Single-cell crop · bone marrow smear:
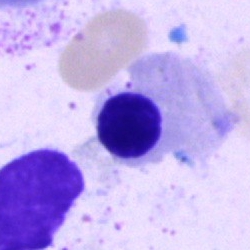
Q: What is the morphological classification of this cell?
A: It is an erythroblast.